Bone marrow smear:
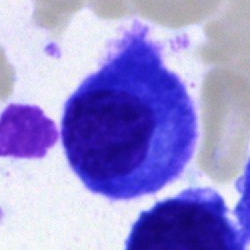
Cell = plasmacyte.